40× objective, oil immersion. Bone marrow aspirate smear
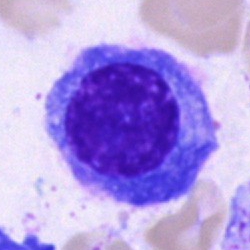Q: What is shown here?
A: Plasma cell.